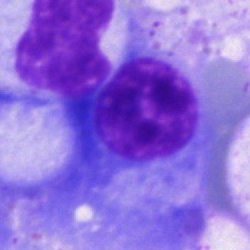 {"cell_type": "plasma cell"}